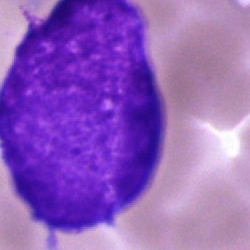Cell = artefact.